Bone marrow smear: 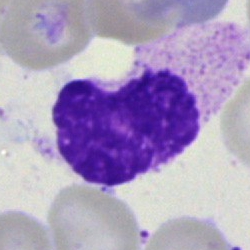Cell: artefact.